Bone marrow smear — 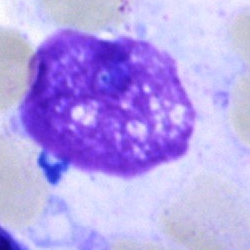

Cell type = artefact.